May-Grünwald-Giemsa/Pappenheim stain · bone marrow aspirate smear:
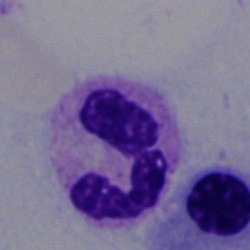

Cell at the center identified as a polymorphonuclear neutrophil.